MGG-stained; bone marrow smear.
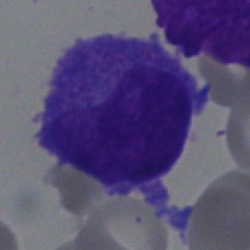

Specimen: bone marrow smear.
Cell: blast.